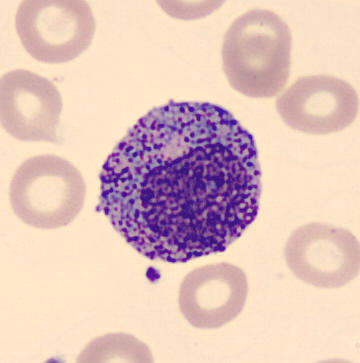 Q: Identify the cell.
A: It is a myelocyte.
CellaVision DM96 digital cell image. Peripheral blood film. 360×363.